Brightfield, 100× oil-immersion objective · peripheral blood film: 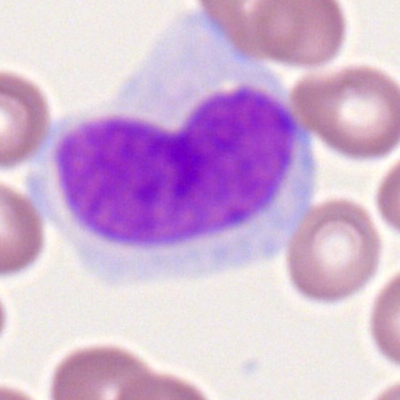 This is a monocyte.